Bone marrow aspirate smear; cropped around one cell: 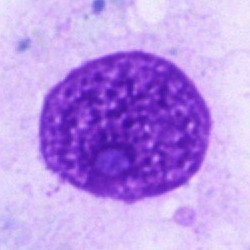

Morphology consistent with an artifact.